Cropped around one cell; bone marrow smear; image size 250×250
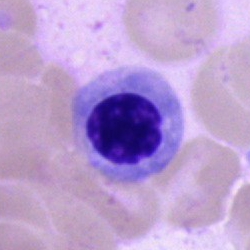 {"cell_type": "nucleated red cell", "lineage": "erythroid"}